Field centered on one cell. Bone marrow aspirate smear
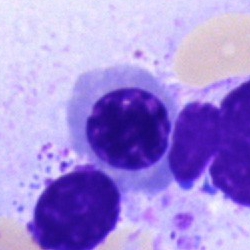

Showing a nucleated red cell.